Peripheral blood smear; M8 digital microscope (Precipoint), 100× oil immersion.
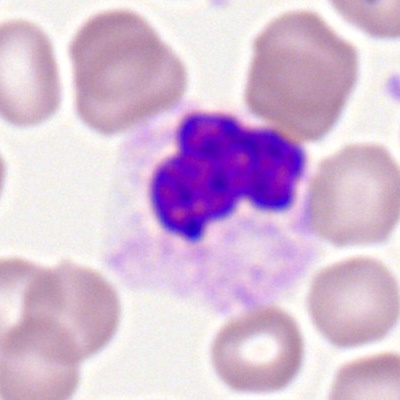 Classification = polymorphonuclear neutrophil.